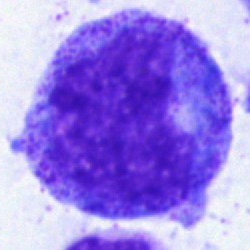

A progranulocyte.